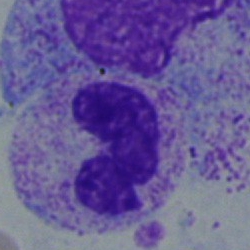 Showing a band neutrophil.